Bone marrow smear: 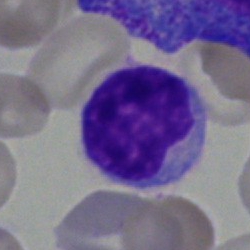 Q: What type of cell is this?
A: A lymphocyte.